Bone marrow aspirate smear:
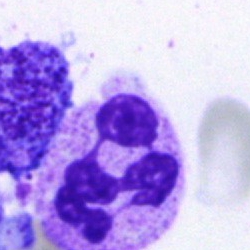
Cell type = neutrophil (segmented).